Bone marrow aspirate smear
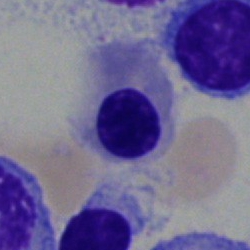 Specimen: bone marrow aspirate smear.
Cell: nucleated red blood cell.